Bone marrow aspirate smear. 250×250 — 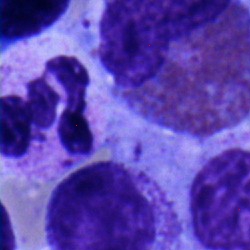 A neutrophil (segmented).